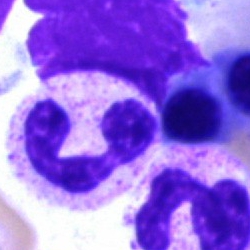Cell = polymorphonuclear neutrophil.